Bone marrow aspirate smear:
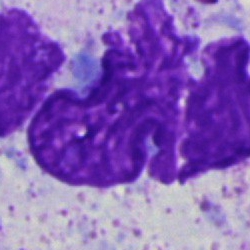
Showing an artefact.